250×250 px · bone marrow smear — 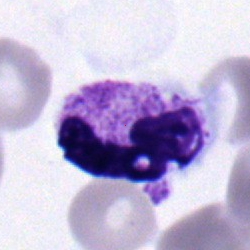
Segmented neutrophil.